Bone marrow smear
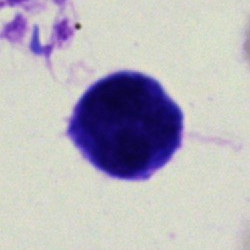Specimen: bone marrow aspirate smear.
Morphological class: artefact.